Cell of interest centered in the field. Bone marrow smear.
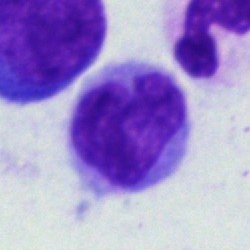

This is a monocyte.